Bone marrow smear · MGG-stained: 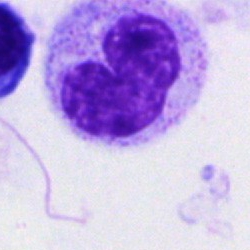 A band neutrophil.